Bone marrow smear — 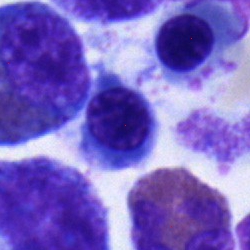
This is a normoblast.